Bone marrow smear:
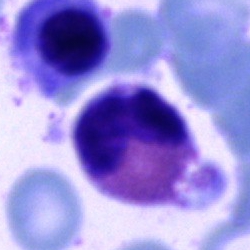

Q: What is the morphological classification of this cell?
A: This is an eosinophil.